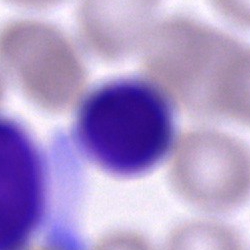
Specimen: bone marrow smear.
Classification: unidentifiable cell.